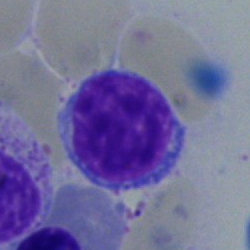 Bone marrow smear showing a lymphocyte.